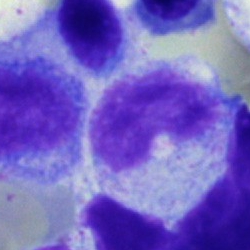 Impression → metamyelocyte.